Bone marrow smear — 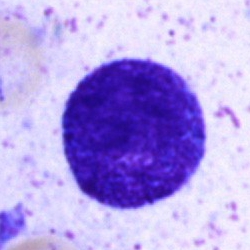
Morphology → progranulocyte.